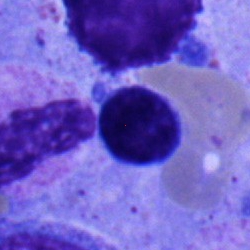
Morphology — lymphocyte.